Bone marrow aspirate smear
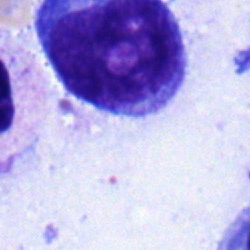Classification: blast.